Bone marrow aspirate smear; 40× objective, oil immersion; 250×250 px — 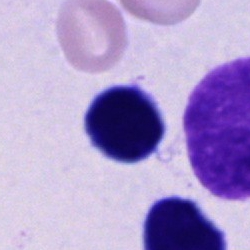 Unidentifiable cell.